250 by 250 pixels. Bone marrow aspirate smear. Single-cell crop — 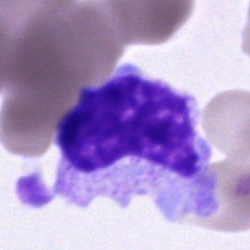
Showing an unidentifiable cell.